100× oil immersion, 14.14 px/µm; peripheral blood smear: 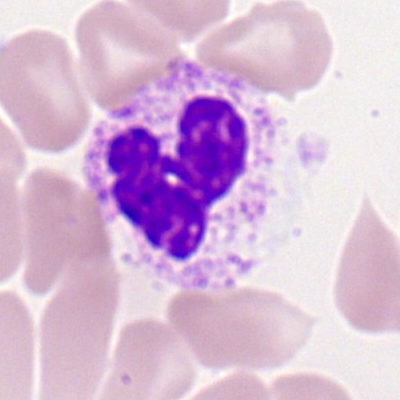

Specimen: peripheral blood film.
Morphological class: neutrophil (segmented).
Lineage: myeloid.